Bone marrow smear · cropped around one cell
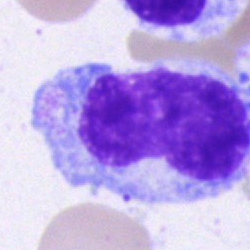
{"cell_type": "promyelocyte"}